Bone marrow smear.
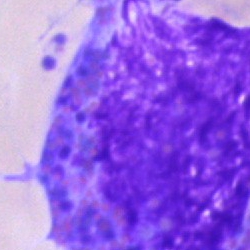 The cell type is artefact.